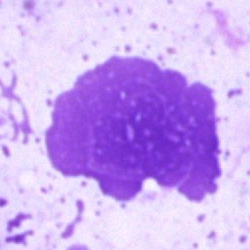
The cell shown is an artifact.